Bone marrow smear:
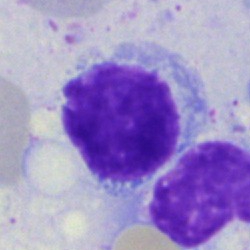Q: What is shown here?
A: It is a lymphocyte.